Peripheral blood smear · 100× oil immersion, 14.14 px/µm — 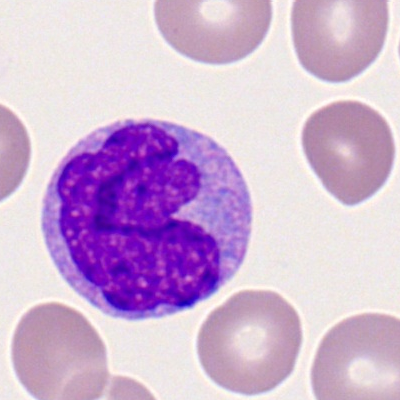

Q: Which cell type is shown here?
A: This is a monocyte.